Peripheral blood smear.
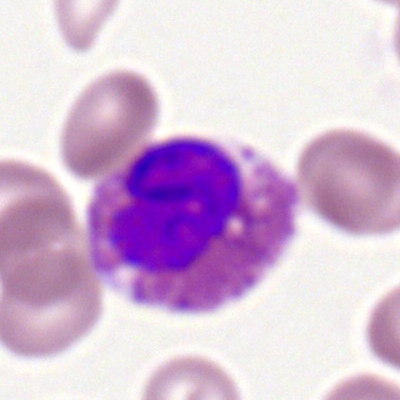
Specimen: peripheral blood smear.
Morphological class: eosinophilic granulocyte.
Lineage: myeloid.